Peripheral blood smear · brightfield, 100× oil-immersion objective.
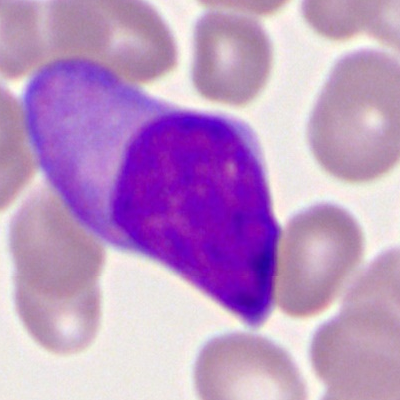
Q: Which cell type is shown here?
A: Myeloblast.